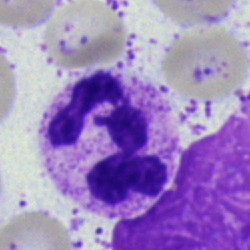

Classification — neutrophil (segmented).